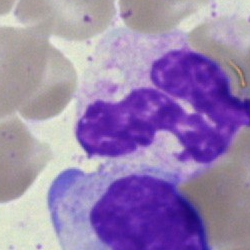

Bone marrow aspirate smear, cell at the center — polymorphonuclear neutrophil.